Bone marrow smear · Pappenheim-stained
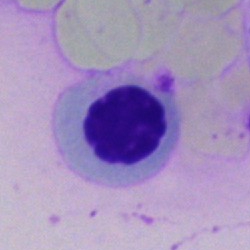

Q: What is shown here?
A: A nucleated red blood cell.